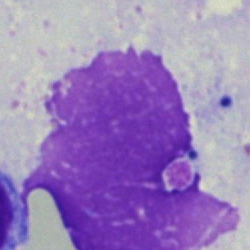Cell at the center identified as an artefact.